Bone marrow aspirate smear; MGG-stained: 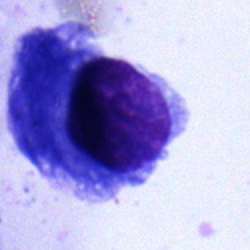

Showing a plasma cell.